Bone marrow smear: 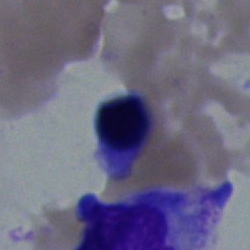Morphology consistent with a nucleated red blood cell.